40× objective, oil immersion · MGG-stained · bone marrow aspirate smear
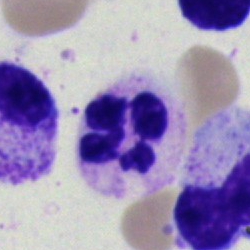

Neutrophil (segmented).